Peripheral blood film: 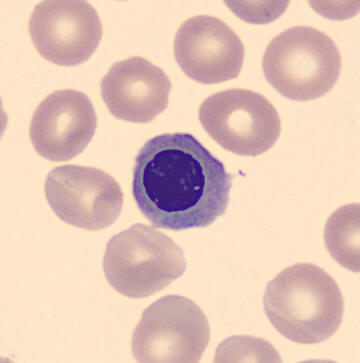 This is a nucleated red blood cell.